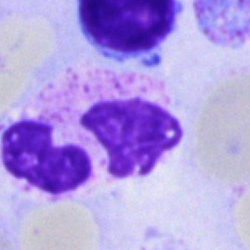

The cell shown is a segmented neutrophil.